Bone marrow smear: 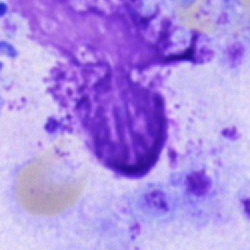Artifact.